Bone marrow smear · brightfield, 40× oil-immersion objective.
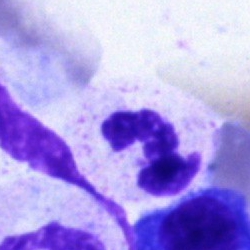

A neutrophil (segmented).